Bone marrow aspirate smear
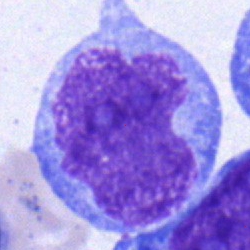 Q: What is the morphological classification of this cell?
A: Blast cell.